Bone marrow smear.
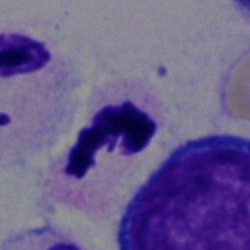

Q: What type of cell is this?
A: This is a polymorphonuclear neutrophil.